Bone marrow smear
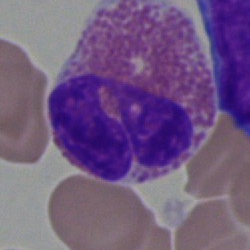Specimen: bone marrow aspirate smear.
Cell type: eosinophil.